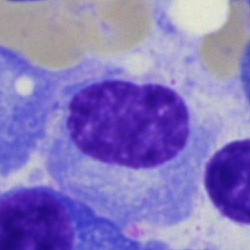

{"cell_type": "plasmacyte", "lineage": "lymphoid"}